Bone marrow smear. Single-cell crop.
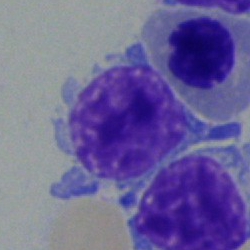 Cell at the center identified as a lymphocyte.